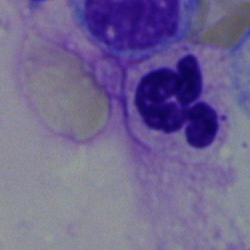Q: What is the morphological classification of this cell?
A: It is a neutrophil (segmented).